Bone marrow smear — 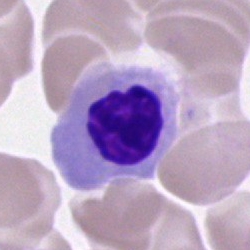Q: What cell is this?
A: This is a nucleated red blood cell.